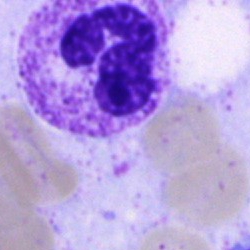 Bone marrow aspirate smear, cell at the center — segmented neutrophil.